MGG-stained · bone marrow smear — 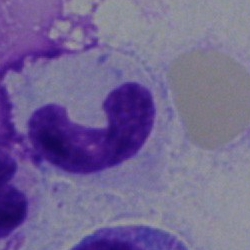This is a neutrophil (band).